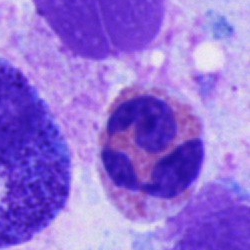

Bone marrow aspirate smear, cell at the center — eosinophilic granulocyte.